Bone marrow aspirate smear
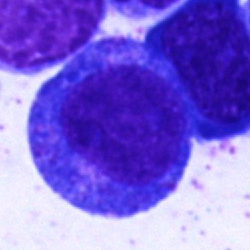
Specimen: bone marrow smear.
Cell type: promyelocyte.
Lineage: myeloid.